250×250 px. 40× oil immersion. Bone marrow smear: 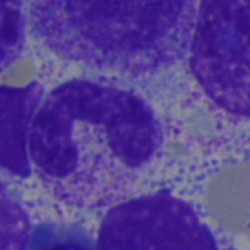Cell at the center identified as a segmented neutrophil.